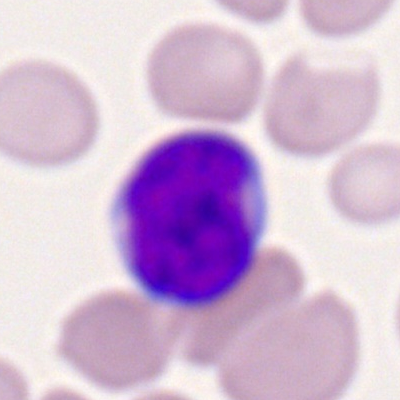
Specimen: peripheral blood smear.
Cell: lymphocyte.